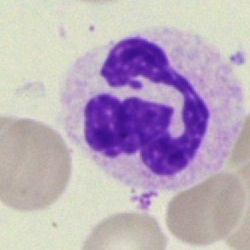

Cell = polymorphonuclear neutrophil.